Cell of interest centered in the field. Peripheral blood film. Image size 400×400 — 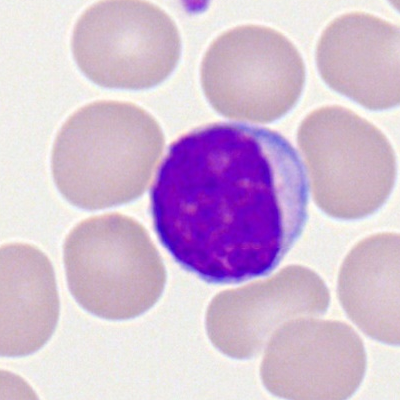

Morphology consistent with a lymphocyte.